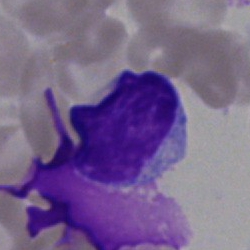 The cell is lymphocyte.